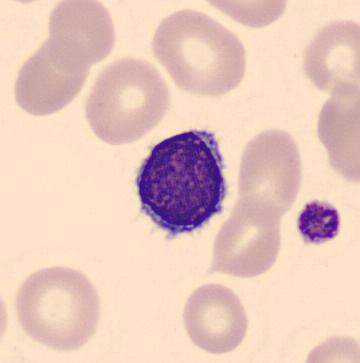Identified as a lymphocyte. Image: Image size 360×363. Peripheral blood smear.